250×250 px. Bone marrow aspirate smear: 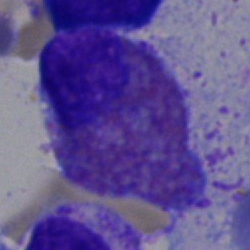

Specimen: bone marrow smear.
Cell: eosinophil.
Lineage: myeloid.